Field centered on one cell · bone marrow aspirate smear.
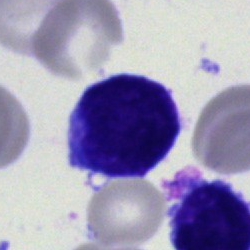

A blast.